Peripheral blood smear:
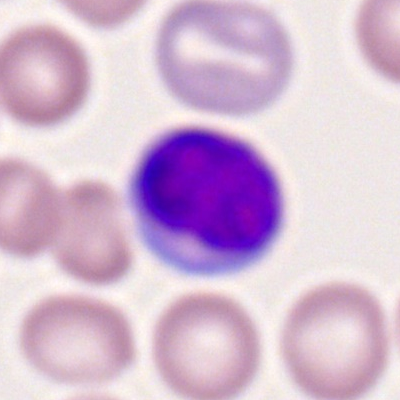Cell at the center identified as a lymphocyte.